Field centered on one cell; 250 by 250 pixels; bone marrow smear: 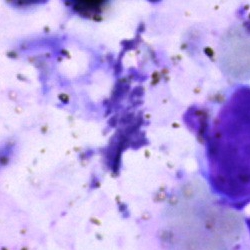Morphology — artifact.